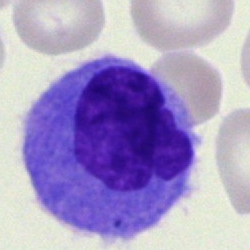 Q: What is the morphological classification of this cell?
A: Monocyte.